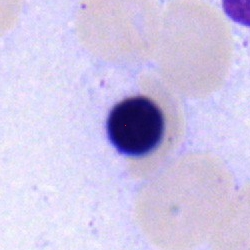 Q: What is the morphological classification of this cell?
A: This is an erythroblast.